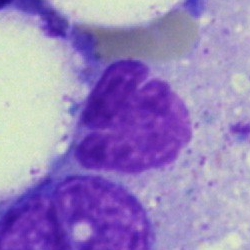 Morphology consistent with an artefact.